Field centered on one cell. Bone marrow smear. May-Grünwald-Giemsa/Pappenheim stain — 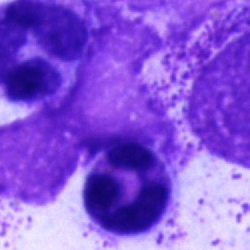

Morphology — polymorphonuclear neutrophil.